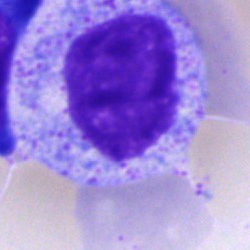Showing a promyelocyte.